Cropped around one cell. Bone marrow aspirate smear: 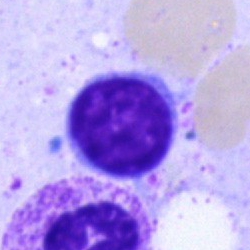Cell type — lymphocyte.